Image size 250×250 · Pappenheim-stained · bone marrow aspirate smear.
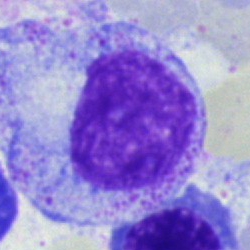
A myelocyte.